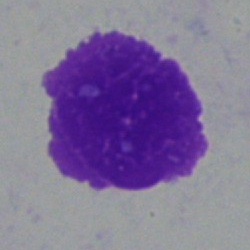 Cell type = artifact.